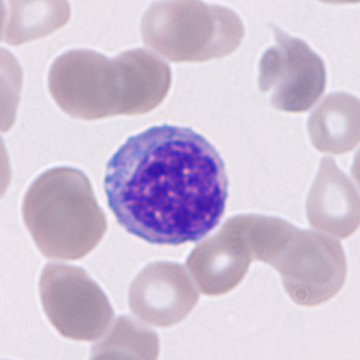 360 by 360 pixels. Peripheral blood film. CellaVision DM96.

Cell type: immature granulocyte.